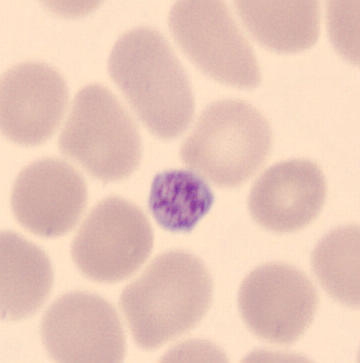 This is a thrombocyte.